Bone marrow aspirate smear
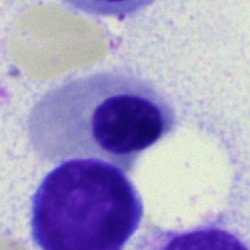{"cell_type": "normoblast", "lineage": "erythroid"}